Bone marrow aspirate smear.
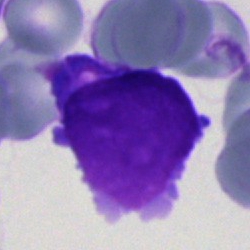

This is a blast cell.